Bone marrow aspirate smear
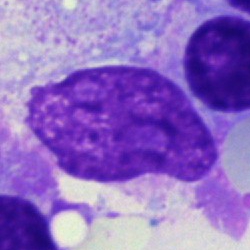
Q: What is shown here?
A: An artifact.